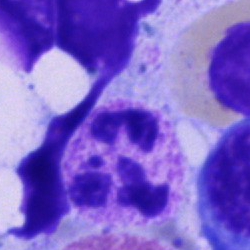

Single-cell crop from a bone marrow smear: segmented neutrophil.